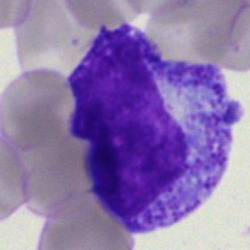
Bone marrow smear showing a myelocyte.